100× objective, oil immersion. Peripheral blood film.
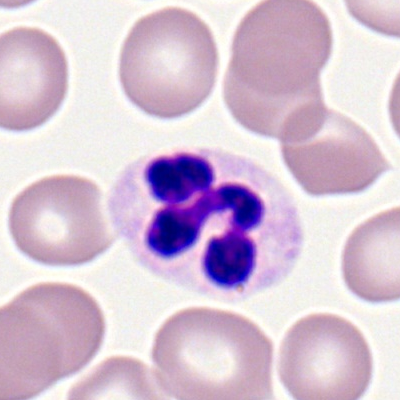 Showing a polymorphonuclear neutrophil.